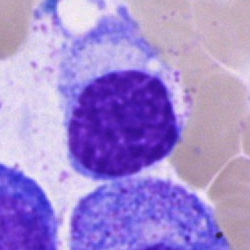Classification = plasmacyte.